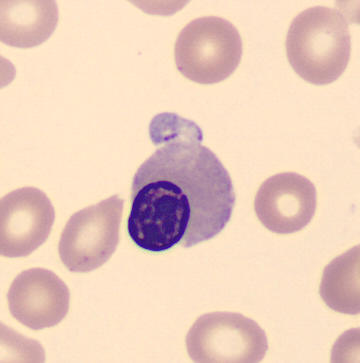Specimen: peripheral blood smear.
Cell: normoblast.
CellaVision DM96.